Image size 250×250; bone marrow smear:
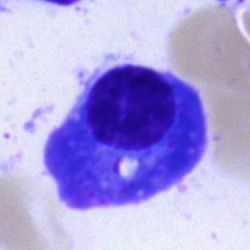 Morphology consistent with a plasmacyte.